Image size 250×250. May-Grünwald-Giemsa stain. Bone marrow smear — 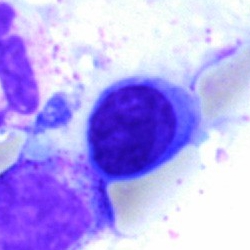
Q: What is shown here?
A: This is an erythroblast.